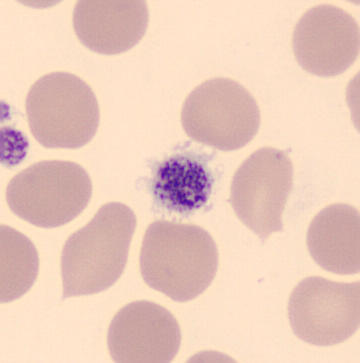

Image: Peripheral blood film.

Classification — platelet.